Bone marrow aspirate smear. 250×250 px. Brightfield microscopy, 40× oil immersion — 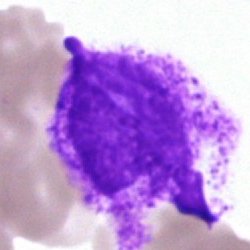 This is an artefact.